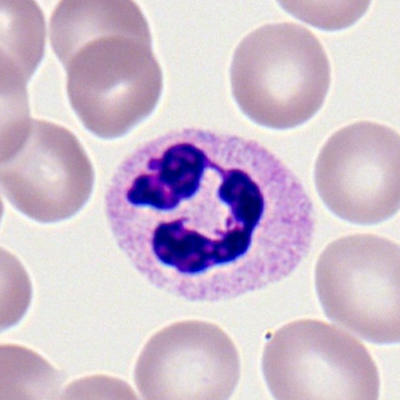 The cell type is segmented neutrophil.